Bone marrow smear
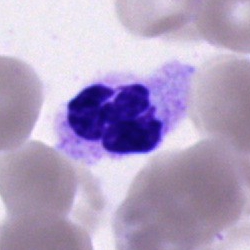{"cell_type": "neutrophil (segmented)"}